Bone marrow smear.
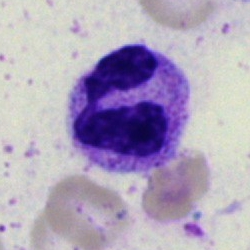
Q: What type of cell is this?
A: A segmented neutrophil.